Bone marrow smear:
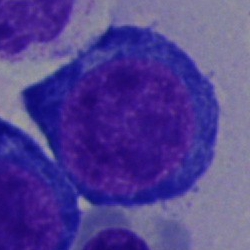 Showing a proerythroblast.